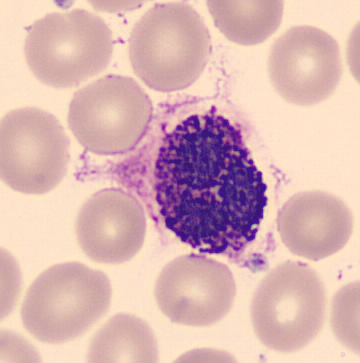 Imaged on a CellaVision DM96 analyser · peripheral blood film · May Grünwald-Giemsa stain. A basophil.